Pappenheim-stained. Bone marrow aspirate smear:
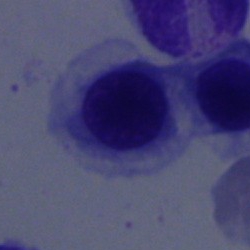
Specimen: bone marrow aspirate smear.
Classification: nucleated red blood cell.
Lineage: erythroid.